Bone marrow aspirate smear.
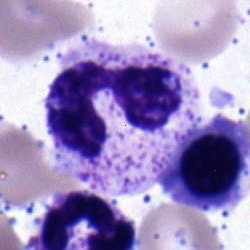Q: What is the morphological classification of this cell?
A: A segmented neutrophil.